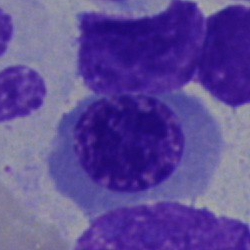 Specimen: bone marrow aspirate smear.
Classification: nucleated red cell.
Lineage: erythroid.